40× objective, oil immersion. Bone marrow aspirate smear: 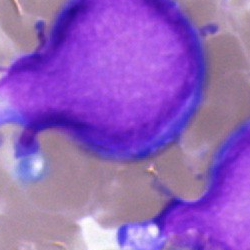
Q: What is the morphological classification of this cell?
A: It is a blast cell.